Bone marrow aspirate smear. 250×250 px: 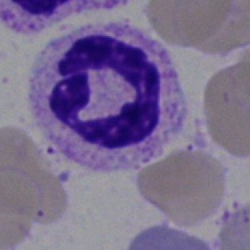
Morphology consistent with a neutrophil (segmented).